Bone marrow smear
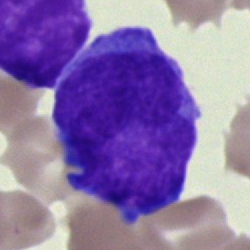

Classification: blast.